250×250 px; bone marrow aspirate smear; 40× oil immersion.
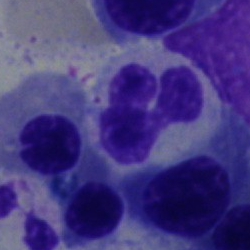
Morphology consistent with a polymorphonuclear neutrophil.